Bone marrow aspirate smear: 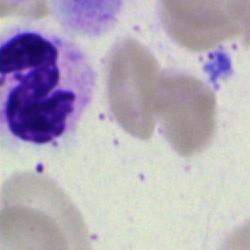
Classification — polymorphonuclear neutrophil.